40× oil immersion · bone marrow aspirate smear · May-Grünwald-Giemsa/Pappenheim stain: 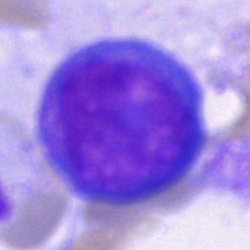Q: What is the morphological classification of this cell?
A: Blast.